Bone marrow aspirate smear · image size 250×250.
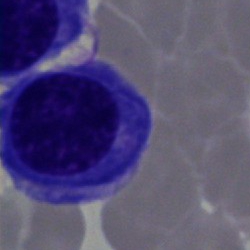 Q: What is the morphological classification of this cell?
A: A normoblast.